Bone marrow smear — 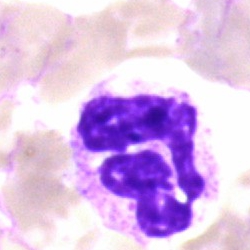

Neutrophil (segmented).